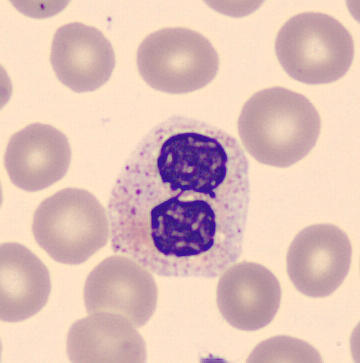

Identified as a segmented neutrophil. Preparation: Peripheral blood smear.